Bone marrow aspirate smear: 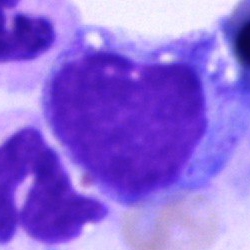 Cell at the center identified as a monocyte.